Peripheral blood film. 360×363
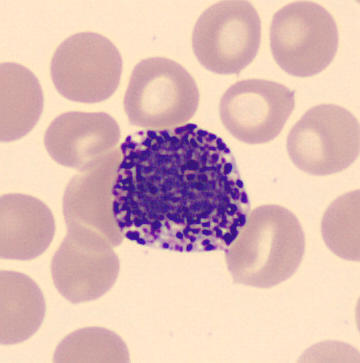
Impression → basophilic granulocyte.